Cropped around one cell; bone marrow smear
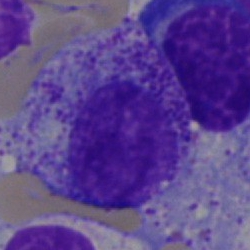

Impression → myelocyte.